Bone marrow smear — 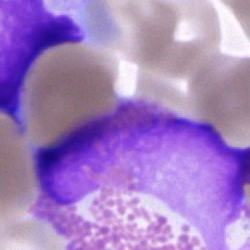Classification: eosinophilic granulocyte.